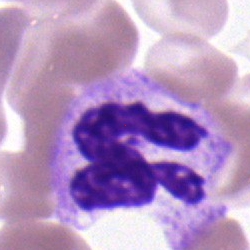 Morphology consistent with a polymorphonuclear neutrophil.